May-Grünwald-Giemsa/Pappenheim stain. Cropped around one cell. Bone marrow smear
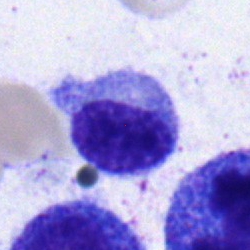Showing a lymphocyte.